40× objective, oil immersion; bone marrow aspirate smear — 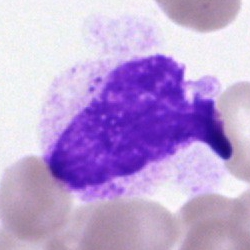
Specimen: bone marrow aspirate smear.
Classification: artifact.